Bone marrow smear. May-Grünwald-Giemsa stain. Cell of interest centered in the field
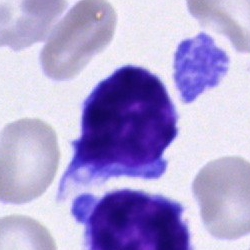The cell is lymphocyte.